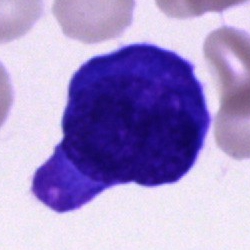

Showing a blast.